Bone marrow aspirate smear · May-Grünwald-Giemsa/Pappenheim stain.
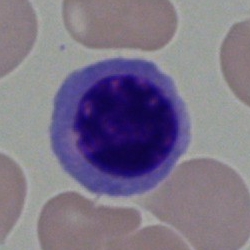

Classification = nucleated red cell.